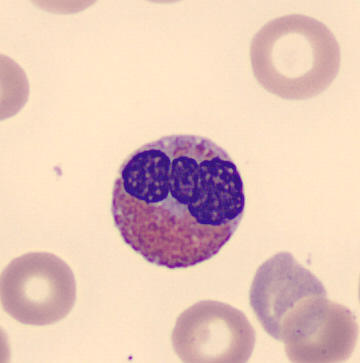

Q: What is the morphological classification of this cell?
A: An eosinophil.